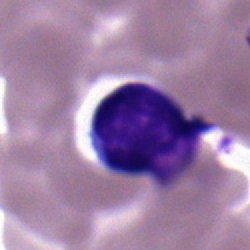

Specimen: bone marrow smear.
Classification: lymphocyte.
Lineage: lymphoid.